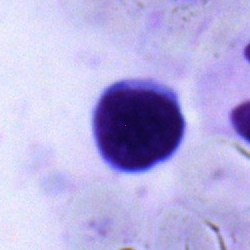 Specimen: bone marrow aspirate smear.
Cell type: lymphocyte.